Single-cell crop. Bone marrow smear. Pappenheim-stained — 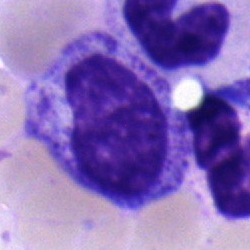

Q: What cell is this?
A: This is a metamyelocyte.